Peripheral blood smear
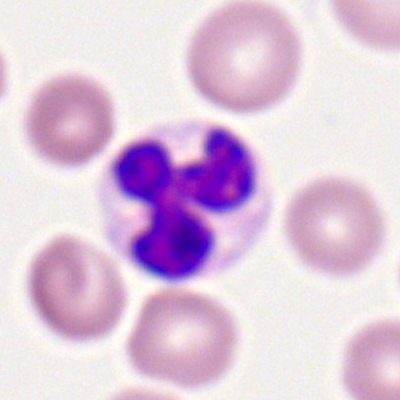 Neutrophil (segmented).